Brightfield, 40× oil-immersion objective · bone marrow aspirate smear: 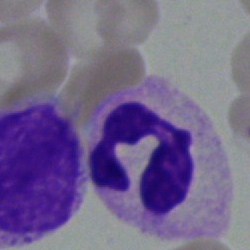
Cell at the center identified as a neutrophil (segmented).